Bone marrow aspirate smear: 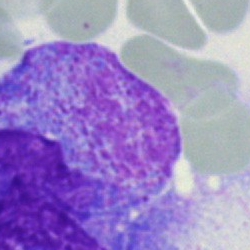This is an artefact.